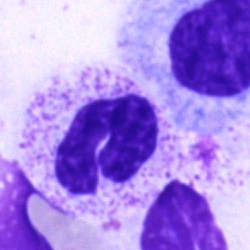Impression → neutrophil (band).